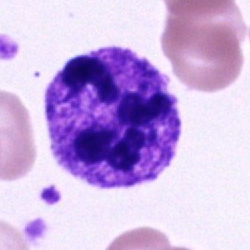

The classification is polymorphonuclear neutrophil.